Peripheral blood smear. Cropped around one cell. 400×400 px
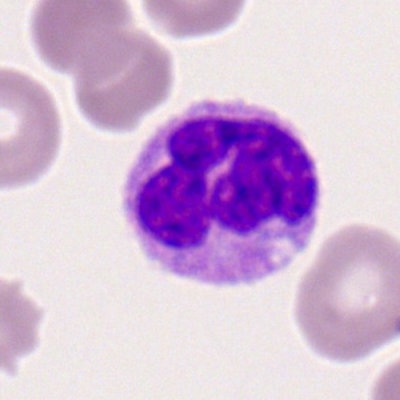Impression — neutrophil (segmented).